Bone marrow smear:
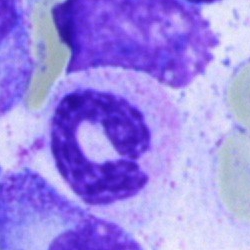
A polymorphonuclear neutrophil.